Bone marrow aspirate smear. Image size 250×250: 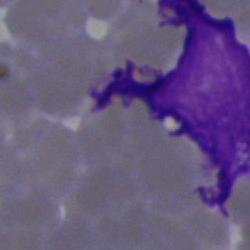Q: What is shown here?
A: It is an artefact.